40× oil immersion; bone marrow smear: 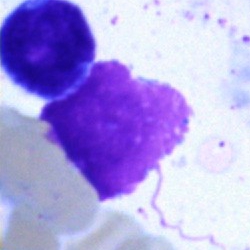Cell type — artifact.